Bone marrow aspirate smear
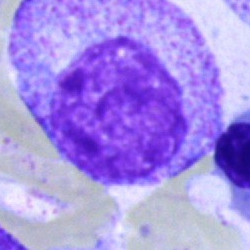Morphological class: myelocyte.